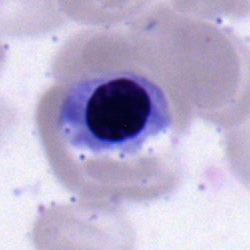 The cell type is normoblast.